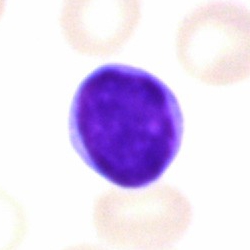This is a lymphocyte.